Bone marrow aspirate smear; 40× objective, oil immersion; 250×250: 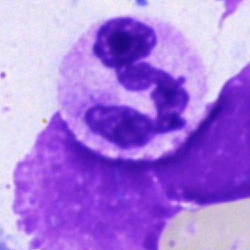
Specimen: bone marrow smear.
Classification: neutrophil (segmented).
Lineage: myeloid.